Cell of interest centered in the field · bone marrow smear · brightfield, 40× oil-immersion objective:
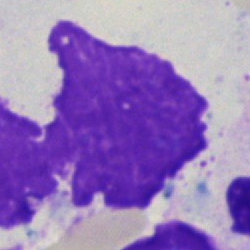
Cell at the center identified as an artifact.